Bone marrow smear:
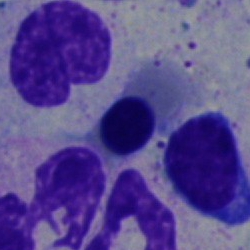

Nucleated red cell.